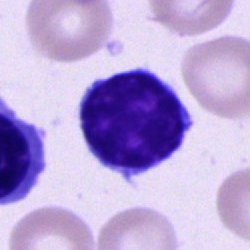The cell shown is a lymphocyte.